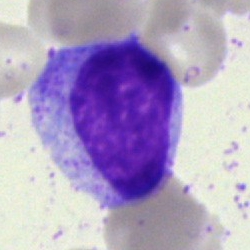 The cell shown is a myelocyte.